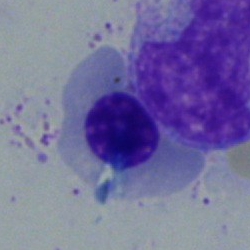
Nucleated red blood cell.